Image size 250×250 · bone marrow aspirate smear:
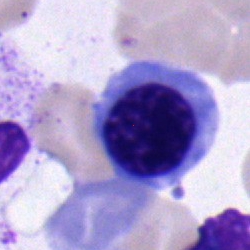
Impression — nucleated red blood cell.